40× oil immersion. Bone marrow aspirate smear. Cropped around one cell
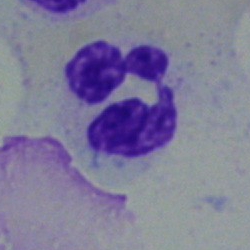
This is a segmented neutrophil.